Bone marrow aspirate smear.
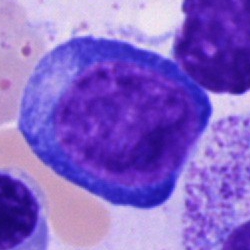
Cell type: proerythroblast.